MGG-stained; cell of interest centered in the field; bone marrow smear: 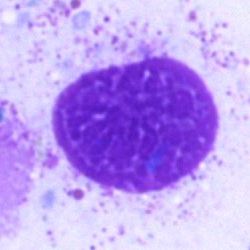
This is an artefact.